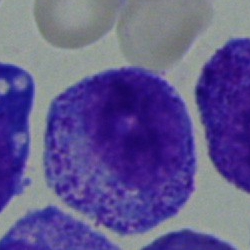
Q: Which cell type is shown here?
A: It is a myelocyte.